Bone marrow aspirate smear · cropped around one cell
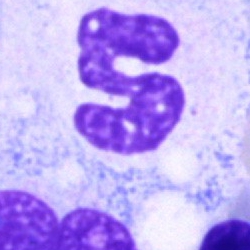 Cell at the center identified as a polymorphonuclear neutrophil.